Bone marrow aspirate smear. Field centered on one cell.
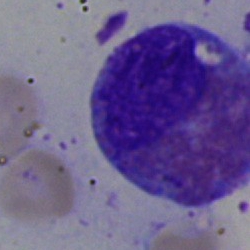
Morphological class — eosinophilic granulocyte.